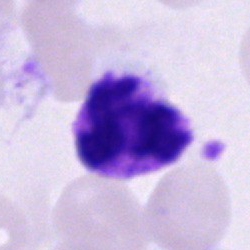 The morphological class is neutrophil (segmented).